Bone marrow smear: 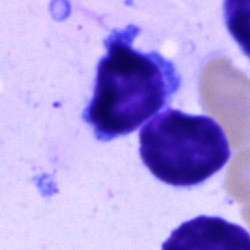Specimen: bone marrow smear.
Cell: lymphocyte.